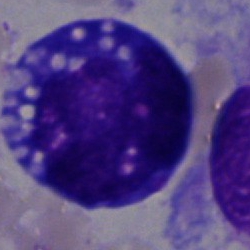Specimen: bone marrow smear.
Classification: blast cell.